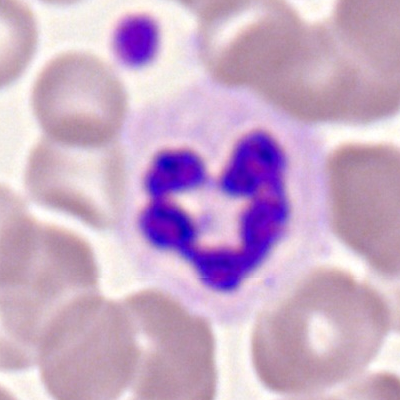This is a polymorphonuclear neutrophil.